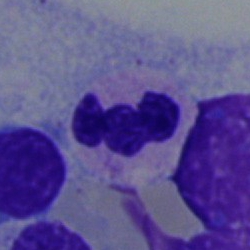

Cell at the center identified as a polymorphonuclear neutrophil.